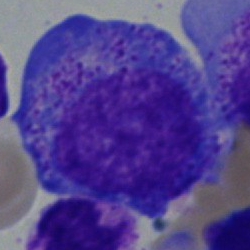A progranulocyte on a bone marrow smear.